250×250. Bone marrow smear.
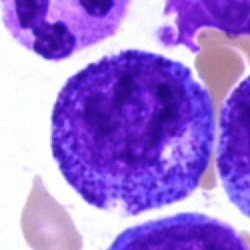

Q: What type of cell is this?
A: A progranulocyte.